Cropped around one cell; peripheral blood film:
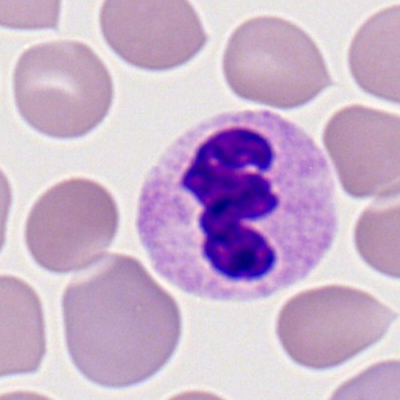
Segmented neutrophil.